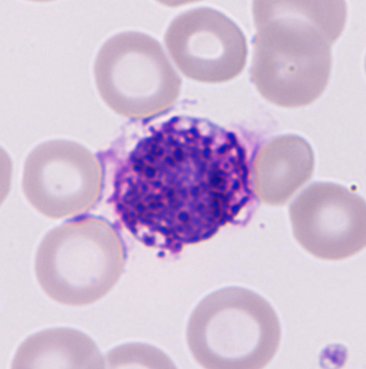 Q: Which cell type is shown here?
A: Basophilic granulocyte.